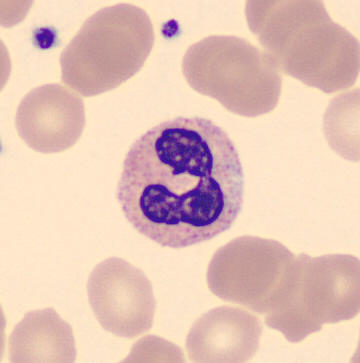 Peripheral blood smear.

The cell is neutrophil (segmented).